40× objective, oil immersion · bone marrow smear.
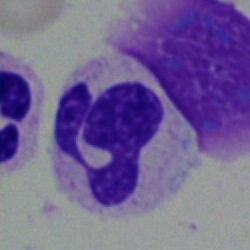
Specimen: bone marrow smear.
Morphological class: segmented neutrophil.
Lineage: myeloid.